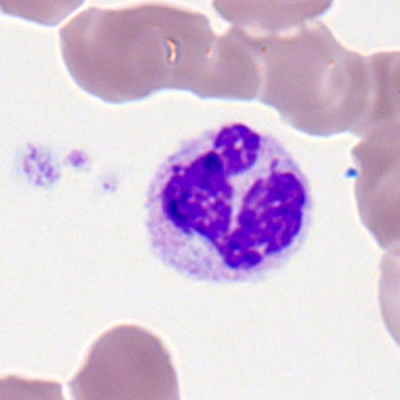
Classification = segmented neutrophil.